Bone marrow smear · 250×250 · field centered on one cell.
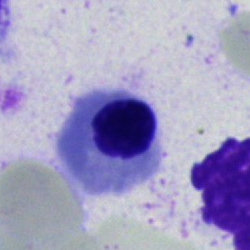 Q: What is the morphological classification of this cell?
A: This is a normoblast.